Bone marrow smear; 250×250; single-cell crop.
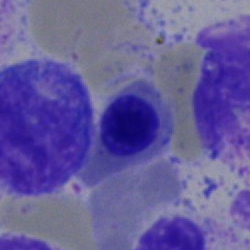Morphology — nucleated red cell.